Bone marrow aspirate smear; May-Grünwald-Giemsa/Pappenheim stain.
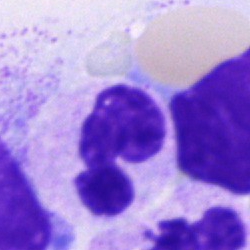 Morphological class: neutrophil (segmented).